Peripheral blood smear.
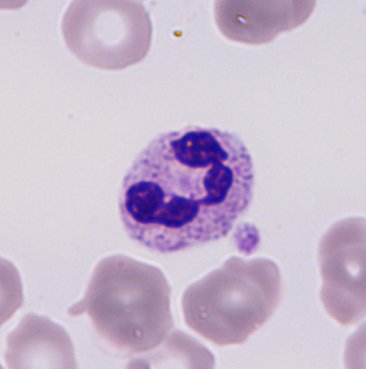Specimen: peripheral blood film.
Classification: neutrophil.
Lineage: myeloid.